Bone marrow smear
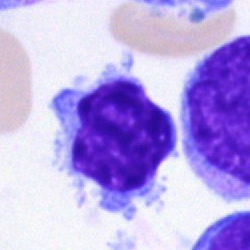

Cell at the center identified as a lymphocyte.